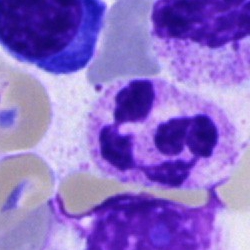 The cell type is neutrophil (segmented).